Pappenheim-stained. Bone marrow aspirate smear. Image size 250×250
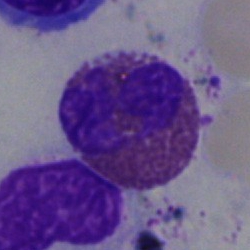

Morphology consistent with an eosinophil.